Bone marrow aspirate smear. May-Grünwald-Giemsa/Pappenheim stain.
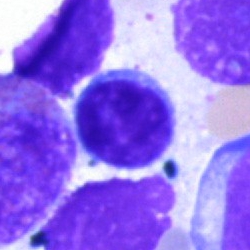 A lymphocyte.